Bone marrow aspirate smear:
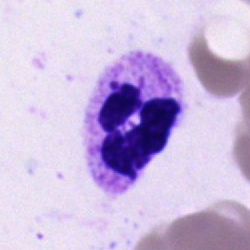

Showing a neutrophil (segmented).